Bone marrow smear
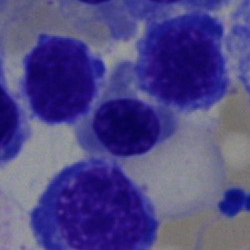
Cell at the center identified as a normoblast.